Bone marrow aspirate smear; Pappenheim-stained
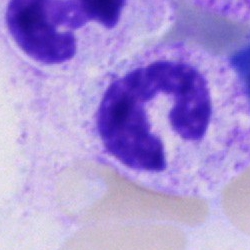The cell shown is a band-form neutrophil.